Bone marrow aspirate smear. Image size 250×250
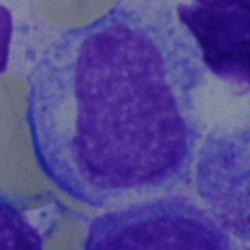 Cell at the center identified as a blast.